Bone marrow aspirate smear · May-Grünwald-Giemsa stain
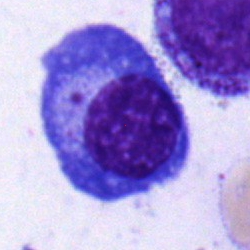

Specimen: bone marrow aspirate smear.
Classification: plasmacyte.
Lineage: lymphoid.